Brightfield microscopy, 40× oil immersion · bone marrow aspirate smear · cell of interest centered in the field: 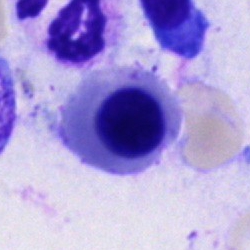

Showing a normoblast.